Bone marrow smear. Pappenheim-stained. 40× oil immersion:
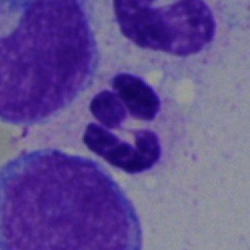
Specimen: bone marrow smear.
Classification: polymorphonuclear neutrophil.